Bone marrow aspirate smear · brightfield microscopy, 40× oil immersion:
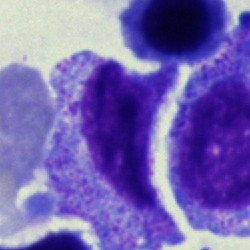
Pronormoblast.